Cell of interest centered in the field; bone marrow aspirate smear.
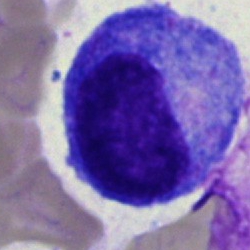Classification — promyelocyte.